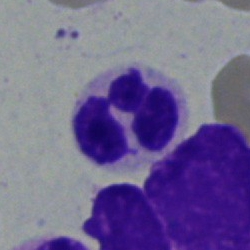

Morphological class — neutrophil (segmented).